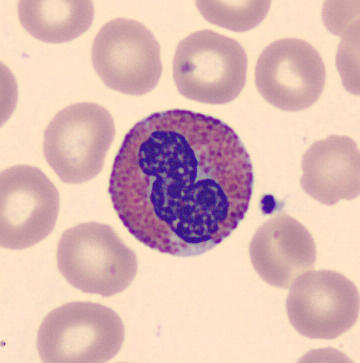

Acquisition: Peripheral blood smear. May Grünwald-Giemsa stain. Automated cell imaging (CellaVision DM96).
Classification: eosinophilic granulocyte.